Bone marrow aspirate smear. Cropped around one cell:
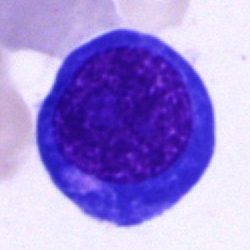Morphological class: erythroblast.